Bone marrow aspirate smear — 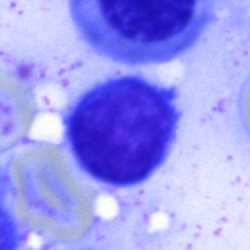

{"cell_type": "lymphocyte"}